Bone marrow aspirate smear. 40× oil immersion:
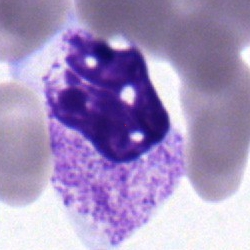Polymorphonuclear neutrophil.